Brightfield, 40× oil-immersion objective. Pappenheim-stained. Bone marrow aspirate smear
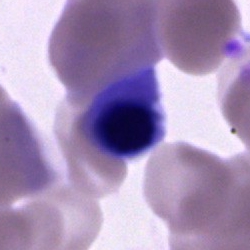Classification: normoblast.